Bone marrow aspirate smear. Image size 250×250 — 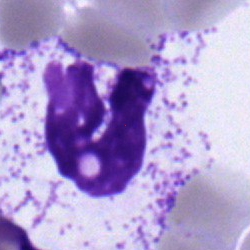 Q: What type of cell is this?
A: Stab cell.